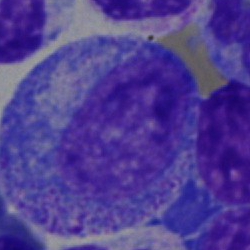 {"cell_type": "promyelocyte", "lineage": "myeloid"}